250 by 250 pixels · bone marrow smear.
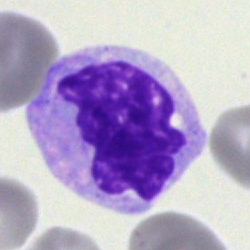Impression — monocyte.